Bone marrow smear.
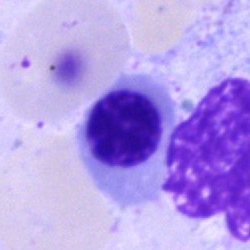 This is a nucleated red cell.